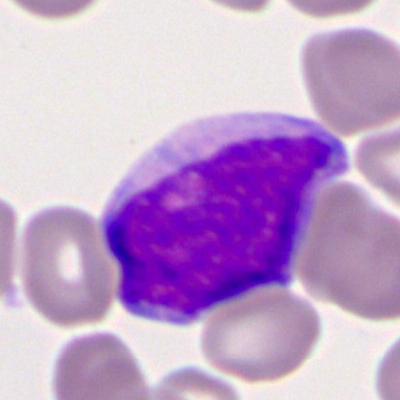Q: What cell is this?
A: It is a myeloblast.